Bone marrow aspirate smear: 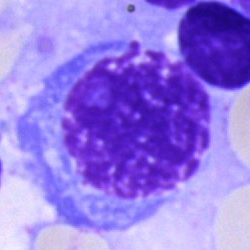

Specimen: bone marrow aspirate smear.
Cell: plasmacyte.
Lineage: lymphoid.